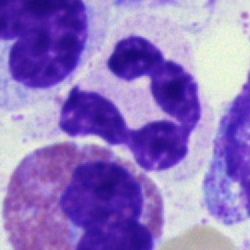
{"cell_type": "neutrophil (segmented)"}